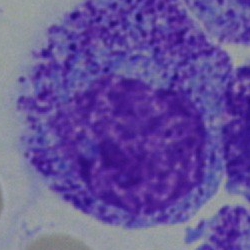Q: What type of cell is this?
A: A progranulocyte.